Cropped around one cell; bone marrow smear: 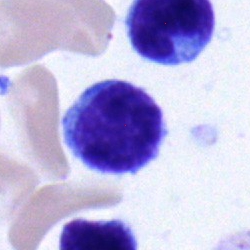
Q: Identify the cell.
A: It is a lymphocyte.